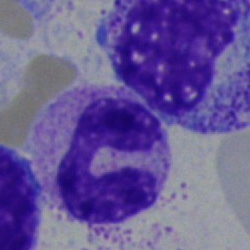Cell type: neutrophil (segmented).